Bone marrow aspirate smear. Image size 250×250. Cell of interest centered in the field.
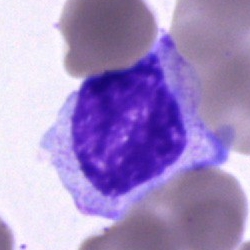

Q: Identify the cell.
A: An unidentifiable cell.